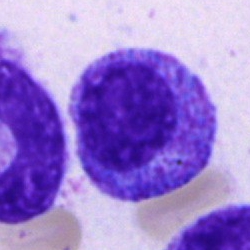The cell shown is a myelocyte.